Bone marrow aspirate smear · 250×250 px
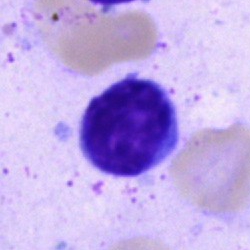 Q: What is shown here?
A: It is a lymphocyte.